Bone marrow aspirate smear — 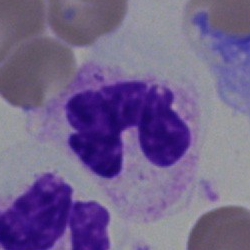

Morphology — segmented neutrophil.